Brightfield, 40× oil-immersion objective. Bone marrow smear — 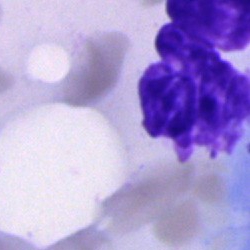
Showing an artifact.